Bone marrow smear
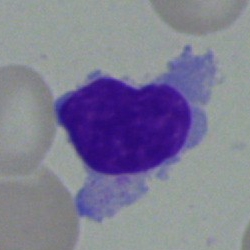
Morphology — lymphocyte.